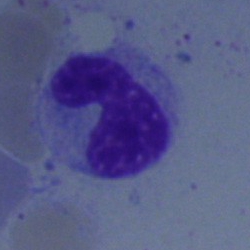
Specimen: bone marrow aspirate smear.
Morphological class: neutrophil (band).
Lineage: myeloid.